Bone marrow aspirate smear: 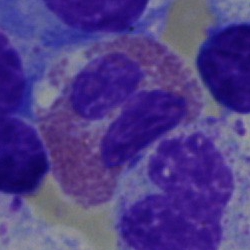

Cell type = eosinophil.